Bone marrow aspirate smear.
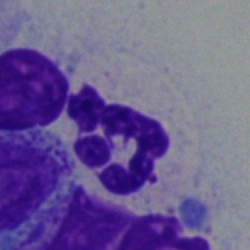 The cell is segmented neutrophil.